40× objective, oil immersion. May-Grünwald-Giemsa/Pappenheim stain. Bone marrow smear — 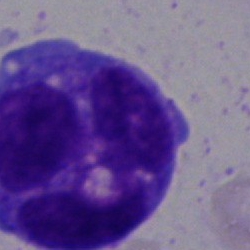

The cell shown is a blast.